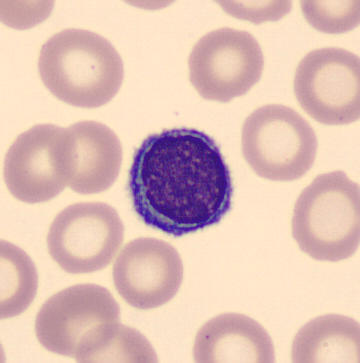

The cell shown is a lymphocyte.

Peripheral blood smear; 360×363 px; MGG-stained.